Bone marrow smear: 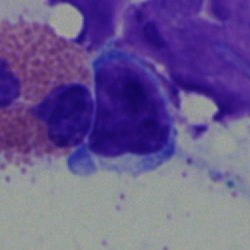

Impression → lymphocyte.